Bone marrow aspirate smear; 250×250 px.
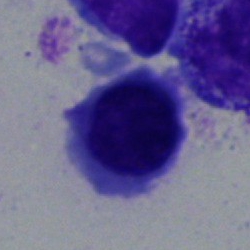

Classification: erythroblast.